Bone marrow aspirate smear.
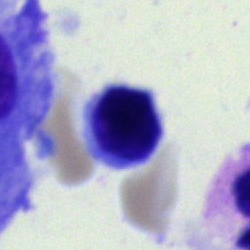Specimen: bone marrow smear.
Cell type: lymphocyte.
Lineage: lymphoid.